Bone marrow aspirate smear: 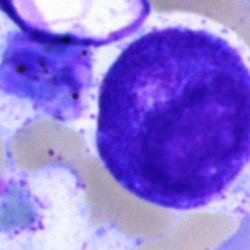Progranulocyte.